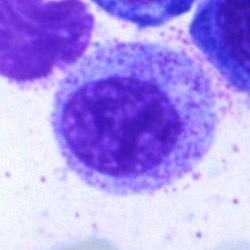 Q: What is the morphological classification of this cell?
A: This is a myelocyte.